Bone marrow smear: 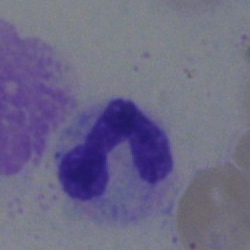

A polymorphonuclear neutrophil.